Bone marrow smear.
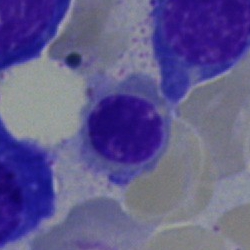

Classification — erythroblast.